Brightfield, 40× oil-immersion objective. Bone marrow smear — 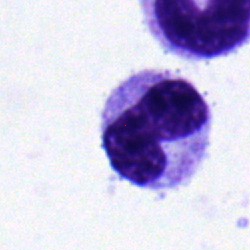

This is a metamyelocyte.